Bone marrow smear:
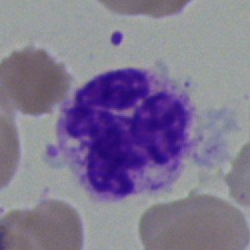 Specimen: bone marrow smear.
Morphological class: segmented neutrophil.
Lineage: myeloid.